Peripheral blood film. MGG stain. Cropped around one cell — 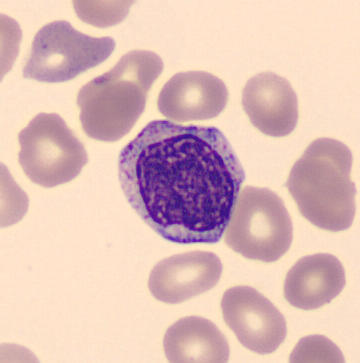A myelocyte.